May-Grünwald-Giemsa stain; 250 by 250 pixels; bone marrow smear
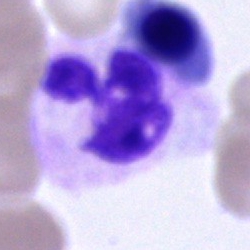

Cell type — segmented neutrophil.